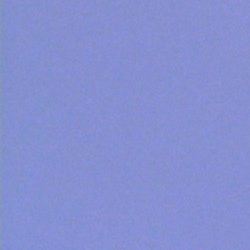Q: What is shown here?
A: Artifact.